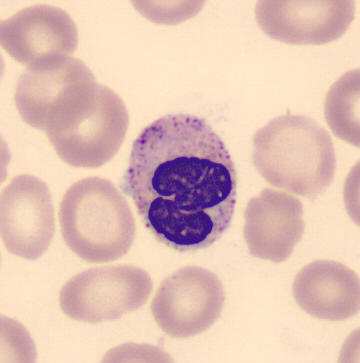

Peripheral blood smear.
Neutrophil (band).